Bone marrow smear: 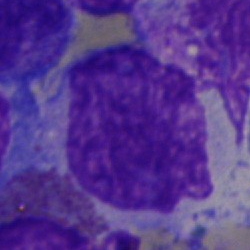Artefact.